May-Grünwald-Giemsa stain · brightfield, 40× oil-immersion objective · bone marrow aspirate smear:
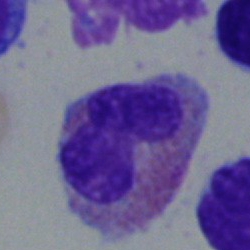 Impression — eosinophilic granulocyte.